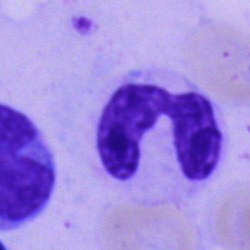
Q: Which cell type is shown here?
A: A segmented neutrophil.